250×250 px; May-Grünwald-Giemsa/Pappenheim stain; bone marrow aspirate smear: 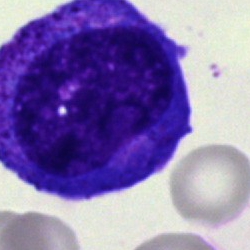

A progranulocyte.